250×250 · bone marrow aspirate smear: 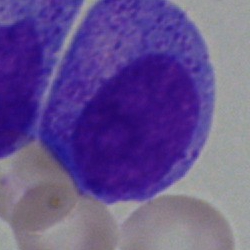
This is a promyelocyte.